100× oil immersion · Romanowsky stain · peripheral blood film:
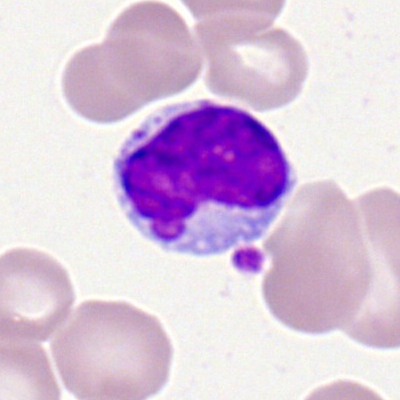 The morphological class is typical lymphocyte.